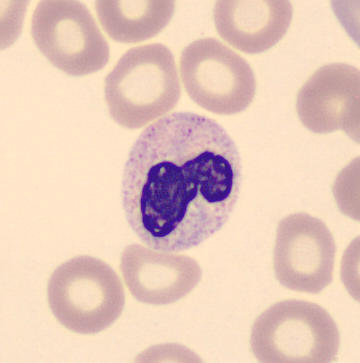Specimen: peripheral blood smear.
Cell: band neutrophil.
Lineage: myeloid.